Bone marrow smear: 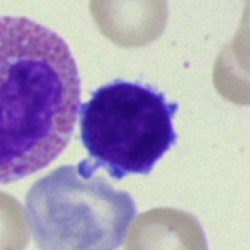 The classification is lymphocyte.